Peripheral blood smear · CellaVision DM96
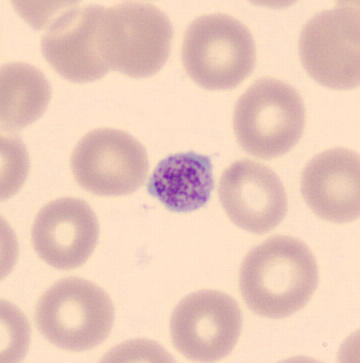
Classification: thrombocyte.